Bone marrow aspirate smear. 250×250 px — 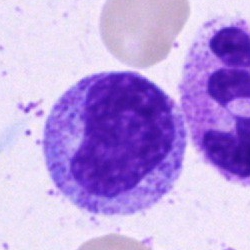Specimen: bone marrow smear.
Morphological class: myelocyte.